Brightfield, 40× oil-immersion objective; bone marrow smear: 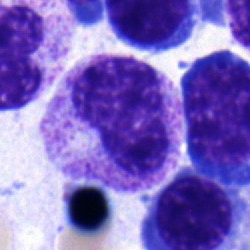

Q: What is the morphological classification of this cell?
A: This is a myelocyte.